Bone marrow aspirate smear.
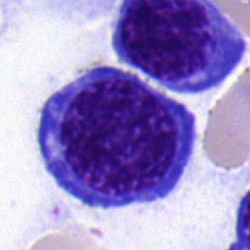

Specimen: bone marrow aspirate smear.
Morphological class: normoblast.